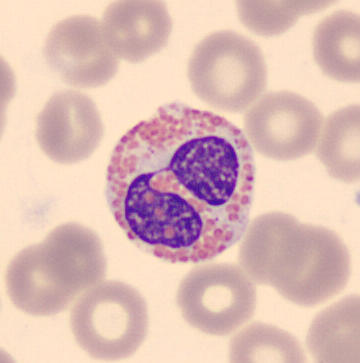

Cropped around one cell. Peripheral blood smear. May-Grünwald-Giemsa-stained. The classification is eosinophil.